Bone marrow smear.
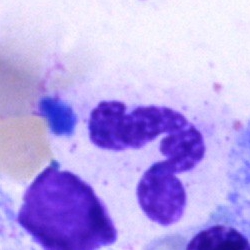Impression → polymorphonuclear neutrophil.